250×250 px · bone marrow aspirate smear — 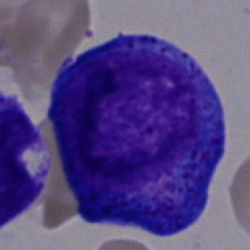
Showing a progranulocyte.